Single-cell crop. Bone marrow aspirate smear:
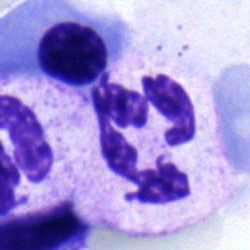
Classification = segmented neutrophil.